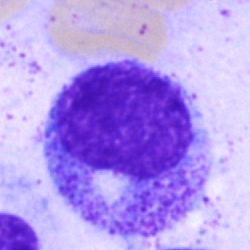
Promyelocyte.